Peripheral blood film. Image size 400×400
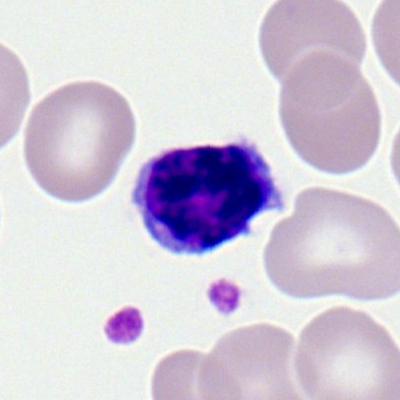

Q: What cell is this?
A: It is a lymphocyte.